Bone marrow aspirate smear
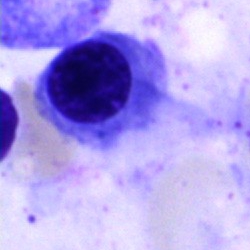
The cell type is nucleated red cell.